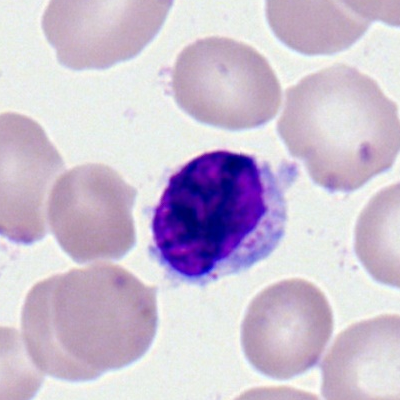
Q: What is the morphological classification of this cell?
A: It is a lymphocyte.